40× oil immersion. Bone marrow aspirate smear.
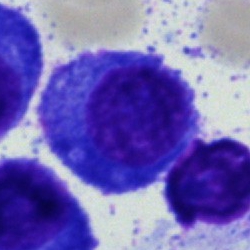 Classification: plasmacyte.